250 by 250 pixels · bone marrow smear · MGG-stained: 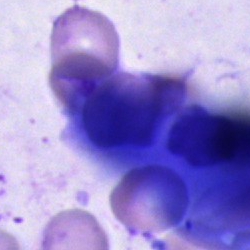
Q: What is shown here?
A: An artefact.